Bone marrow smear. Brightfield microscopy, 40× oil immersion — 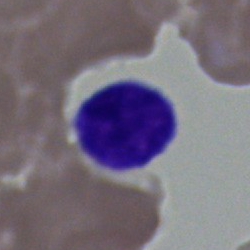 The cell is lymphocyte.